Bone marrow smear:
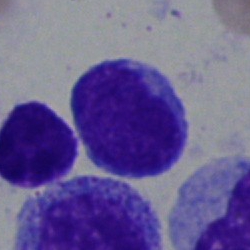

{"cell_type": "lymphocyte"}